Bone marrow aspirate smear — 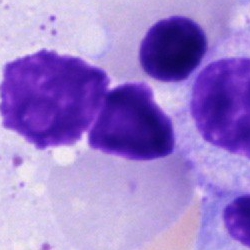

Impression → artifact.